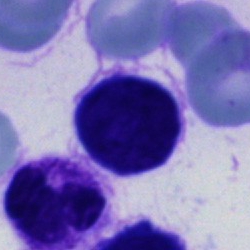

This is an unidentifiable cell.